Bone marrow aspirate smear — 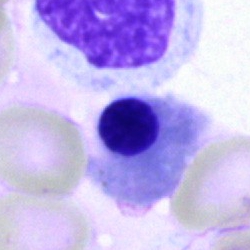

Morphological class = erythroblast.